Bone marrow smear.
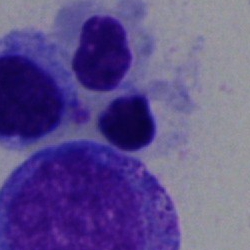

Q: Identify the cell.
A: Nucleated red blood cell.